Bone marrow aspirate smear. Image size 250×250
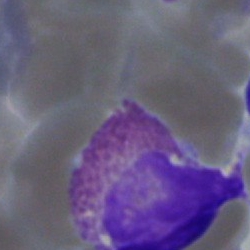
An eosinophil.